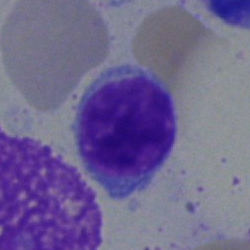 Lymphocyte.